Bone marrow aspirate smear:
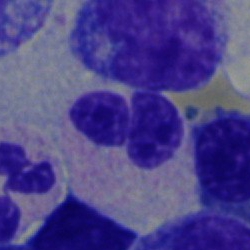The cell is polymorphonuclear neutrophil.